Peripheral blood film. Romanowsky-type stain
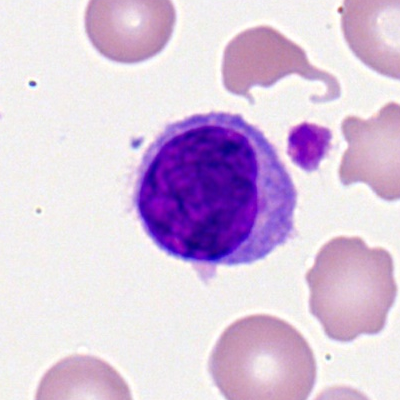Impression — typical lymphocyte.